Bone marrow smear — 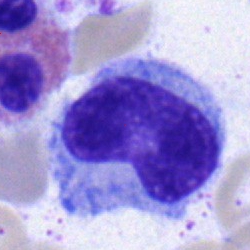

Cell = metamyelocyte.